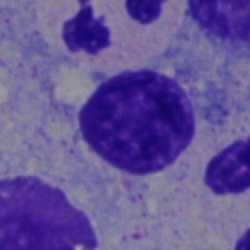

Morphology — lymphocyte.